Peripheral blood film. 400×400 px. Cell of interest centered in the field.
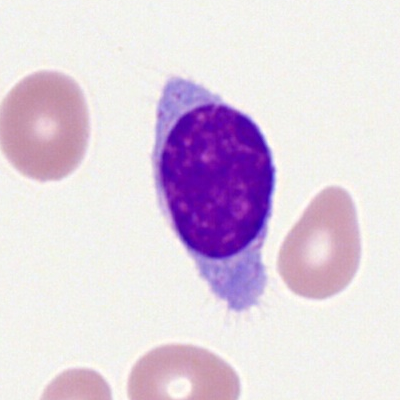
Cell = typical lymphocyte.